Bone marrow smear.
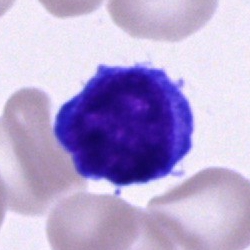Morphological class: unidentifiable cell.